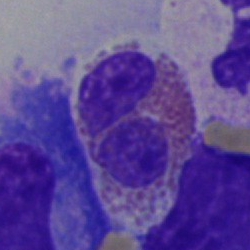
Cell: eosinophil.